May-Grünwald-Giemsa stain · 250×250 px · bone marrow smear
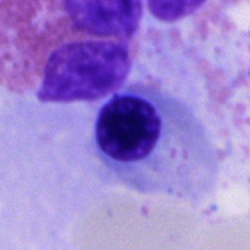
Specimen: bone marrow smear.
Cell type: normoblast.
Lineage: erythroid.